Bone marrow aspirate smear — 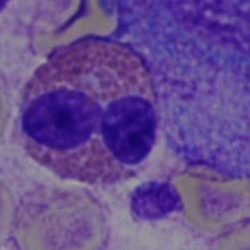Q: Which cell type is shown here?
A: This is an eosinophil.